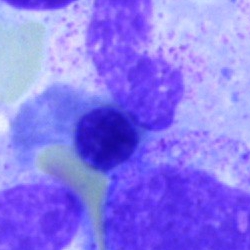Impression → nucleated red blood cell.